Bone marrow aspirate smear. Field centered on one cell:
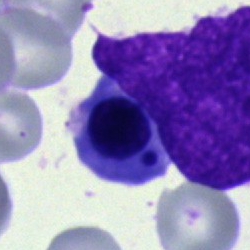
Morphology → nucleated red blood cell.